Bone marrow aspirate smear:
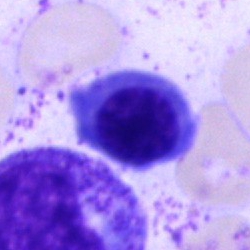Cell at the center identified as an erythroblast.